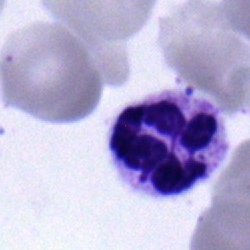
Morphology → polymorphonuclear neutrophil.